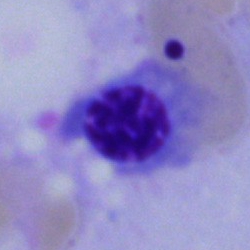 Q: What cell is this?
A: It is a normoblast.